Bone marrow smear
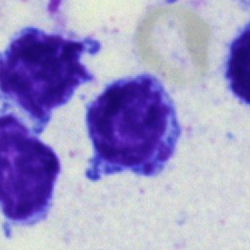Classification = lymphocyte.